Bone marrow smear · cropped around one cell.
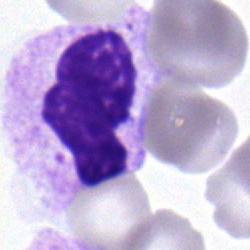 Cell at the center identified as a segmented neutrophil.